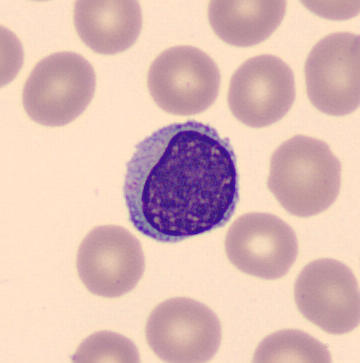
The cell shown is a lymphocyte. MGG-stained. Peripheral blood smear.